Bone marrow aspirate smear:
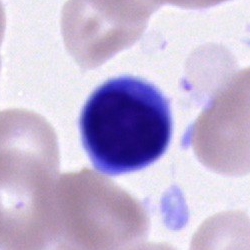
Cell: lymphocyte.